Bone marrow aspirate smear
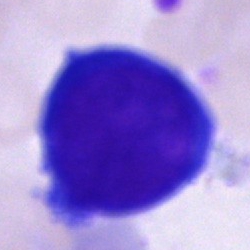
The cell type is unidentifiable cell.